40× oil immersion · bone marrow smear
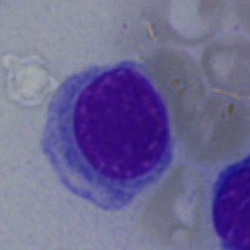 Impression — normoblast.